40× oil immersion; bone marrow aspirate smear; 250 by 250 pixels — 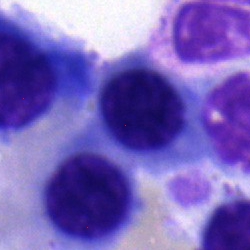

Cell type: nucleated red blood cell.